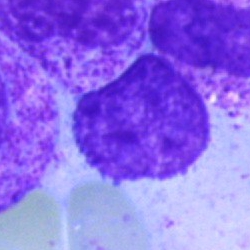 Q: What is shown here?
A: Artefact.